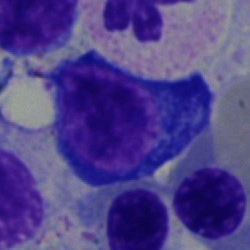
Classification — proerythroblast.